Bone marrow smear:
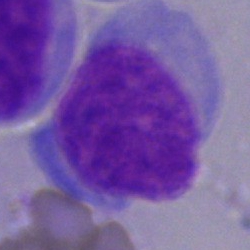
Blast cell.